Peripheral blood film — 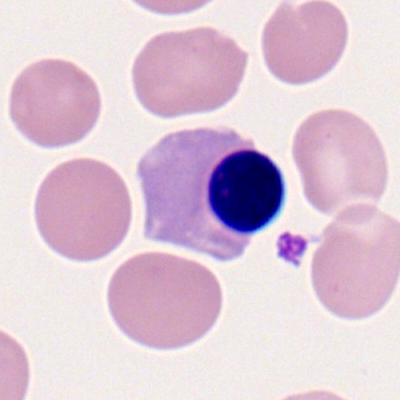Cell type — nucleated red blood cell.